Pappenheim-stained · bone marrow aspirate smear — 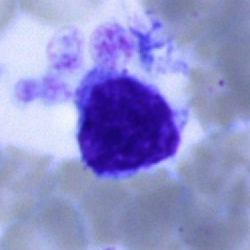The cell shown is a lymphocyte.